Image size 250×250; bone marrow aspirate smear: 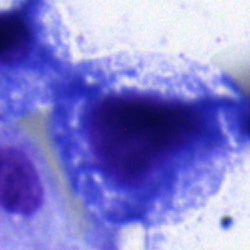
Showing a progranulocyte.